250 by 250 pixels · bone marrow aspirate smear · brightfield microscopy, 40× oil immersion: 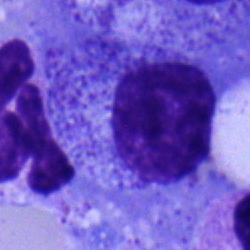

The cell shown is a myelocyte.